Image size 250×250 · bone marrow smear:
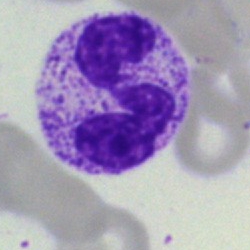

Morphology — polymorphonuclear neutrophil.